Bone marrow aspirate smear: 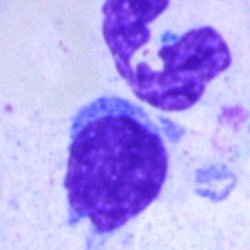

Impression → lymphocyte.